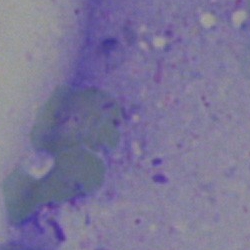 Cell: artefact.